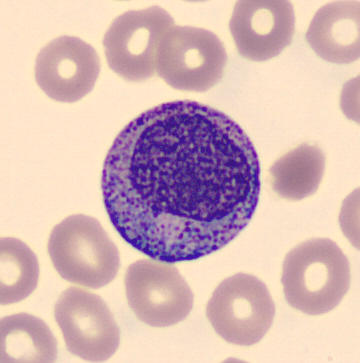Peripheral blood film. Cell at the center identified as a progranulocyte.